Bone marrow aspirate smear:
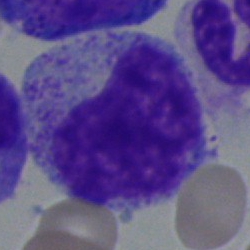 Myelocyte.